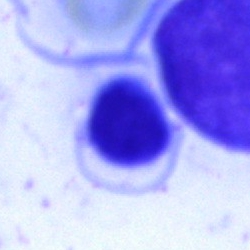
Showing an unidentifiable cell.